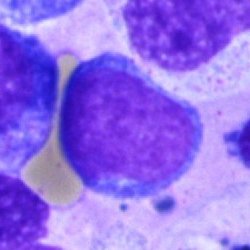

Specimen: bone marrow smear.
Classification: blast cell.